Brightfield, 40× oil-immersion objective · bone marrow aspirate smear: 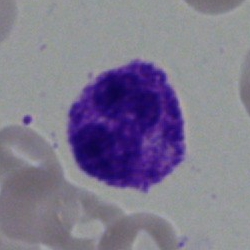

Cell at the center identified as a polymorphonuclear neutrophil.